Bone marrow smear:
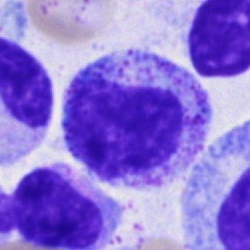Cell type = myelocyte.